Peripheral blood smear:
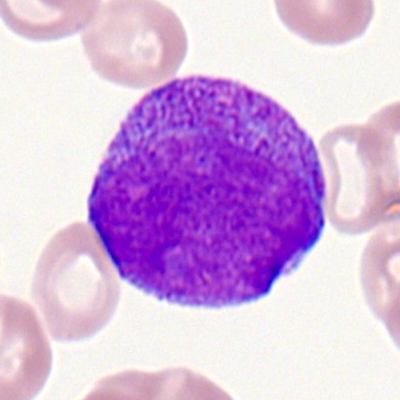
Cell type — promyelocyte.